Bone marrow smear:
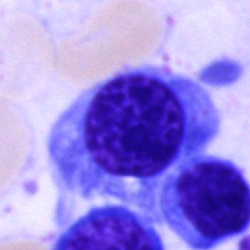

The cell shown is an erythroblast.